Single-cell crop · bone marrow smear:
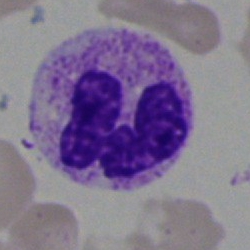Classification — neutrophil (segmented).